Bone marrow aspirate smear
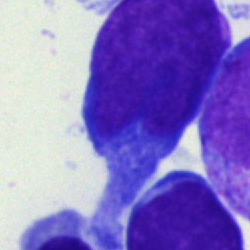 This is a blast cell.